Bone marrow smear. May-Grünwald-Giemsa stain
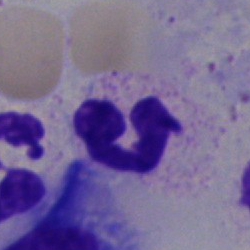

This is a segmented neutrophil.